Cropped around one cell · bone marrow smear — 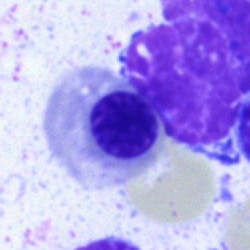This is a nucleated red blood cell.